Bone marrow smear: 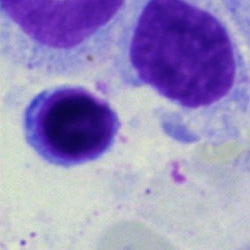Cell at the center identified as a lymphocyte.